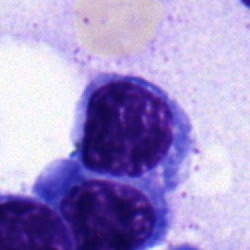Specimen: bone marrow aspirate smear.
Morphological class: nucleated red blood cell.